Image size 250×250 · bone marrow aspirate smear: 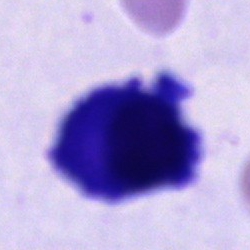
Specimen: bone marrow smear.
Cell type: plasma cell.